Bone marrow aspirate smear: 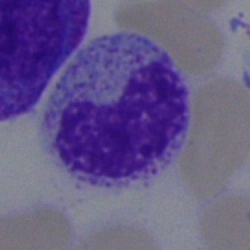 Cell type = metamyelocyte.